Bone marrow smear: 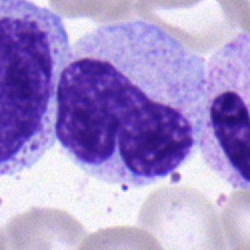
Morphological class = stab cell.